Bone marrow smear. 250 by 250 pixels
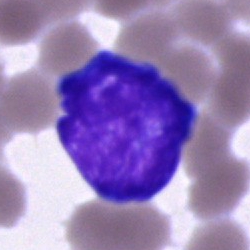
Impression — artefact.